250 by 250 pixels; bone marrow aspirate smear
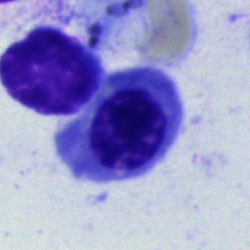Q: Identify the cell.
A: This is a nucleated red cell.